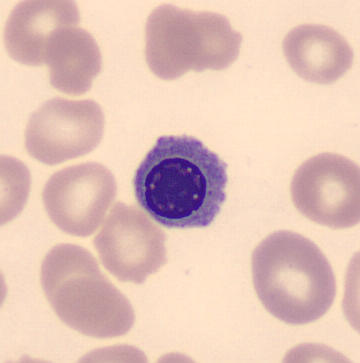 Imaged on a CellaVision DM96 analyser. Peripheral blood film. Cell at the center identified as a normoblast.